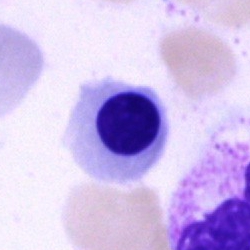Specimen: bone marrow smear.
Cell: normoblast.